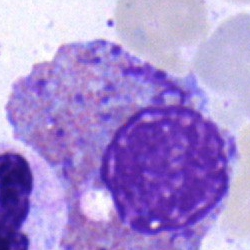

An eosinophilic granulocyte on a bone marrow smear.